Bone marrow aspirate smear: 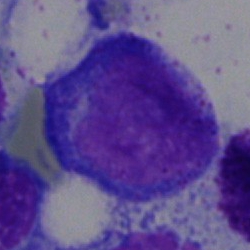Proerythroblast.